250×250 · bone marrow smear — 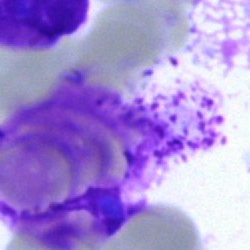

Specimen: bone marrow smear.
Morphological class: artifact.